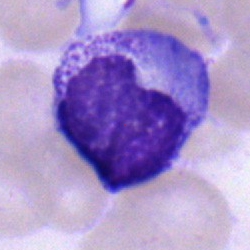
The cell shown is a monocyte.